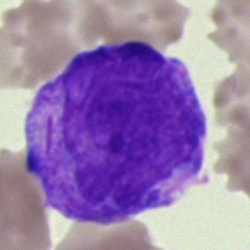
Bone marrow aspirate smear, cell at the center — faggot cell.